Peripheral blood film. Image size 360×360. Single-cell crop
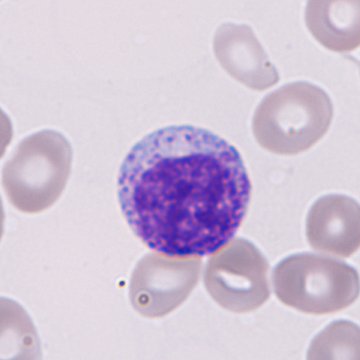Specimen: peripheral blood smear.
Cell: immature granulocyte.